Bone marrow aspirate smear
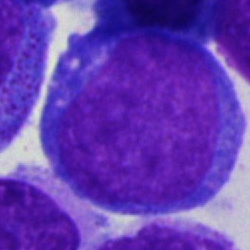
Morphological class — proerythroblast.